Bone marrow aspirate smear. MGG-stained — 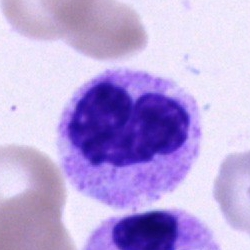Q: What type of cell is this?
A: This is a polymorphonuclear neutrophil.